Bone marrow aspirate smear — 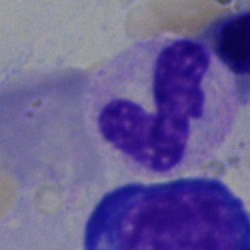 This is a segmented neutrophil.